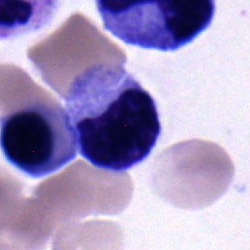
Morphology consistent with a metamyelocyte.